Bone marrow aspirate smear. 40× oil immersion. Image size 250×250 — 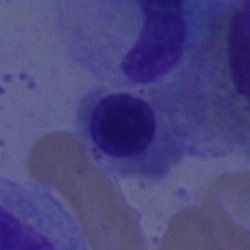

Classification: nucleated red cell.